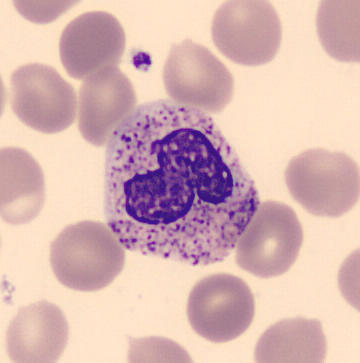
A segmented neutrophil.

Peripheral blood film; CellaVision DM96; May Grünwald-Giemsa stain.